Bone marrow aspirate smear; 250 by 250 pixels
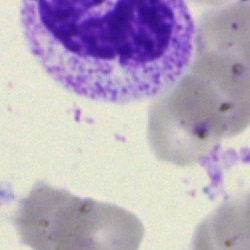
Morphology consistent with a stab cell.